Cell of interest centered in the field. Bone marrow smear
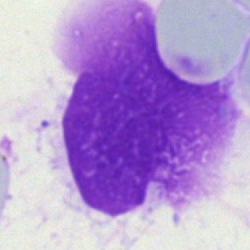Q: What is shown here?
A: This is an artefact.